400 by 400 pixels · peripheral blood film
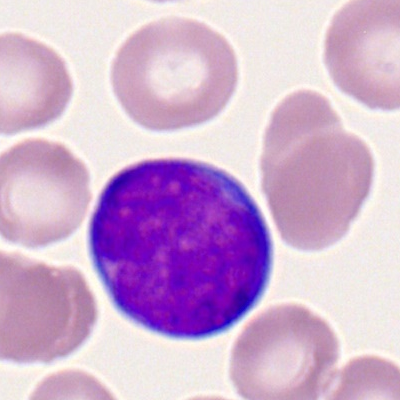A myeloid blast.